Cropped around one cell. Bone marrow aspirate smear. Pappenheim-stained: 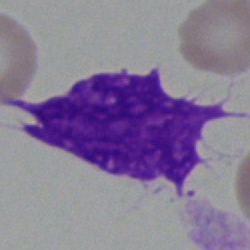

Q: What is shown here?
A: This is an artifact.